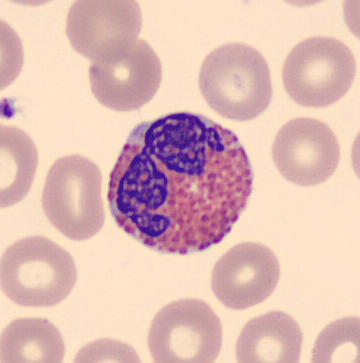

Acquisition: Peripheral blood film; imaged on a CellaVision DM96 analyser.

The cell shown is an eosinophil.